Brightfield, 40× oil-immersion objective; bone marrow smear.
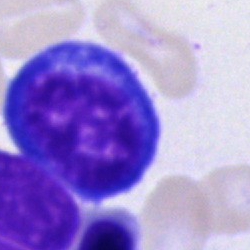

This is a proerythroblast.